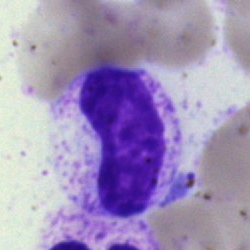
Classification: band neutrophil.